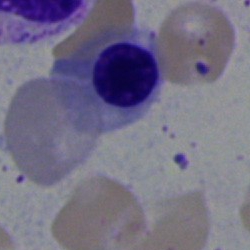

Bone marrow aspirate smear, cell at the center — nucleated red blood cell.